Bone marrow smear.
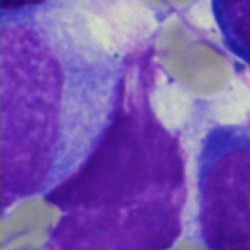
Showing an artifact.